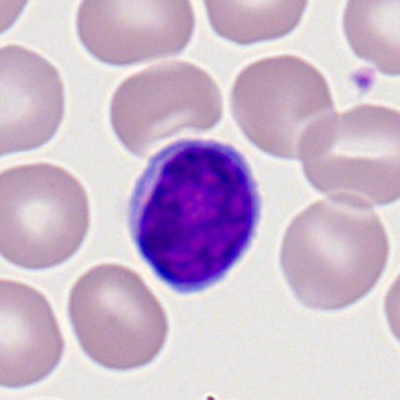

Q: What type of cell is this?
A: Typical lymphocyte.